Bone marrow aspirate smear: 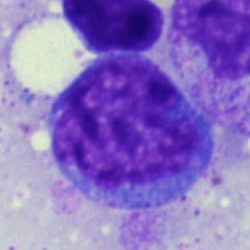
Specimen: bone marrow smear.
Classification: monocyte.
Lineage: myeloid.